Brightfield microscopy, 40× oil immersion · bone marrow aspirate smear — 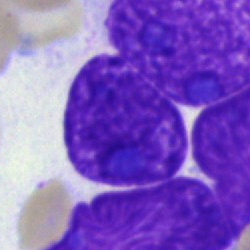

Q: What is shown here?
A: Artifact.